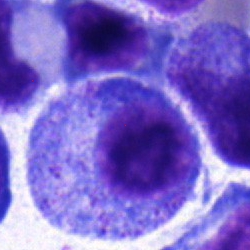
Cell type = progranulocyte.